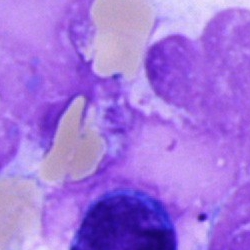Classification — artifact.